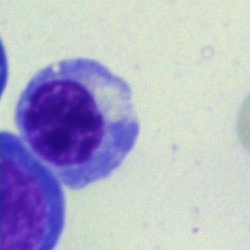
Specimen: bone marrow aspirate smear.
Classification: nucleated red cell.
Lineage: erythroid.